Brightfield microscopy, 40× oil immersion · bone marrow smear — 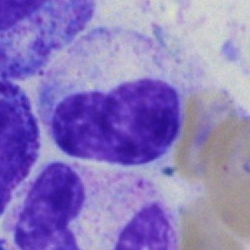

A metamyelocyte.